40× oil immersion · MGG-stained · bone marrow aspirate smear: 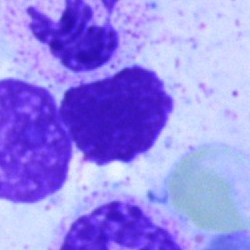 Artefact.